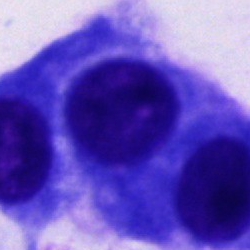

The morphological class is cell not matching the other categories.